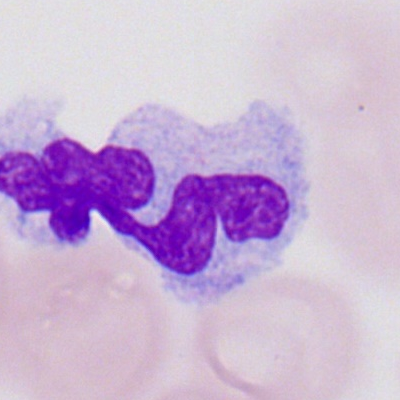

Morphological class — monocyte.